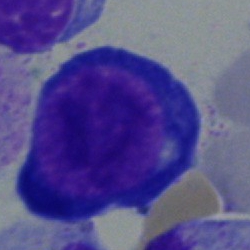

Single-cell crop from a bone marrow smear: proerythroblast.